Bone marrow aspirate smear. 40× objective, oil immersion. Cropped around one cell.
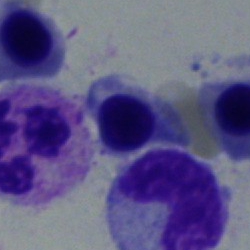Specimen: bone marrow aspirate smear.
Classification: band-form neutrophil.